Bone marrow aspirate smear — 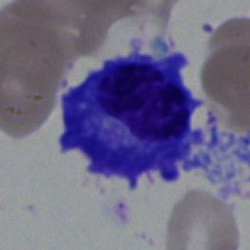
A plasmacyte.